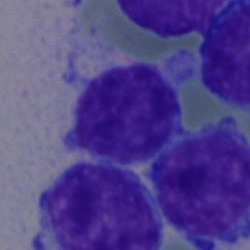 Cell = lymphocyte.